Cropped around one cell. Peripheral blood smear. Brightfield, 100× oil-immersion objective: 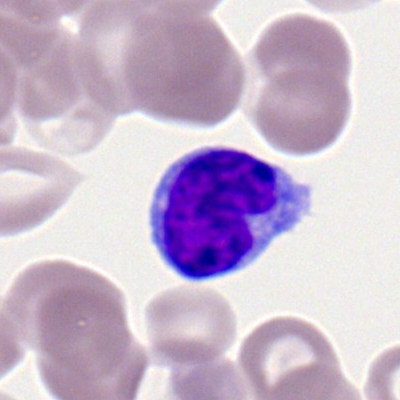Morphology → lymphocyte.